Bone marrow aspirate smear:
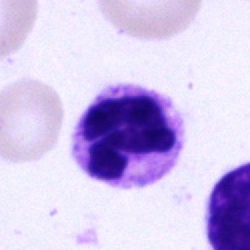The cell shown is a neutrophil (segmented).